Bone marrow aspirate smear; 250×250 px:
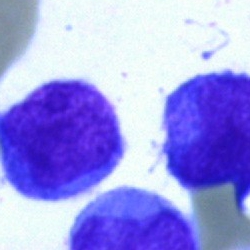Q: What is shown here?
A: This is a blast.